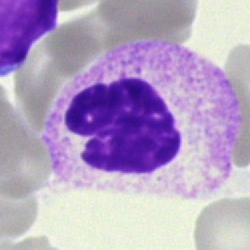
Q: Which cell type is shown here?
A: This is a neutrophil (segmented).